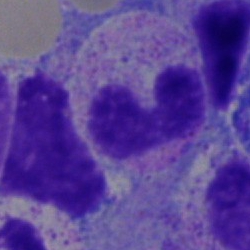

Band-form neutrophil.